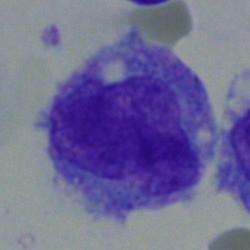Morphology — monocyte.